Bone marrow aspirate smear.
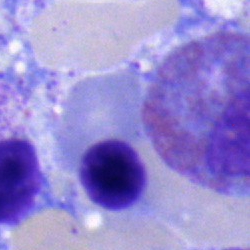

This is an eosinophil.